Bone marrow aspirate smear — 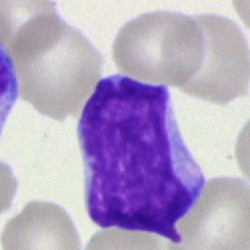Morphology consistent with a blast cell.